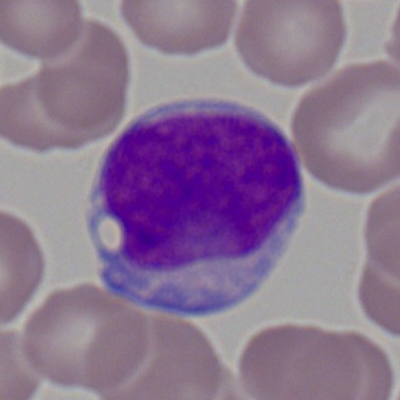
Specimen: peripheral blood film.
Cell: myeloblast.
Lineage: myeloid.